Field centered on one cell · 250×250 px · bone marrow smear — 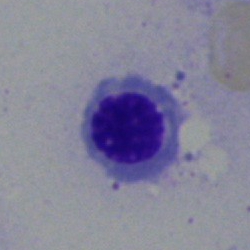 Cell — nucleated red cell.